Brightfield, 40× oil-immersion objective · bone marrow aspirate smear
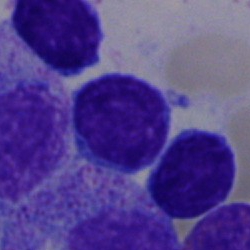
Cell: lymphocyte.